Peripheral blood smear
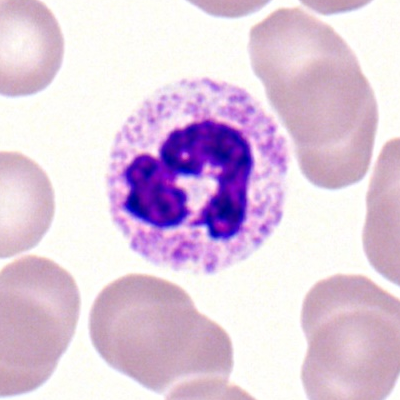Specimen: peripheral blood film.
Classification: neutrophil (segmented).
Lineage: myeloid.